Bone marrow aspirate smear:
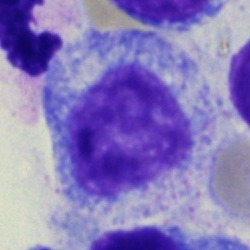The cell shown is a progranulocyte.